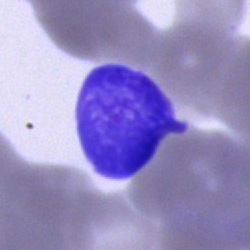 Morphology → artefact.